Bone marrow aspirate smear: 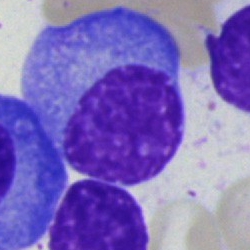

Q: Which cell type is shown here?
A: A plasmacyte.